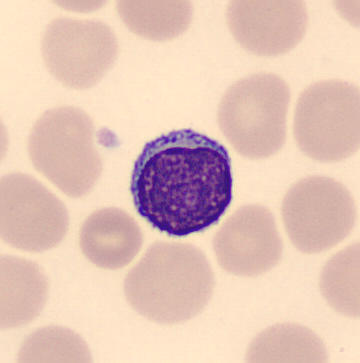Specimen: peripheral blood smear.
Morphological class: lymphocyte.
Lineage: lymphoid.